Cropped around one cell; peripheral blood smear; Romanowsky-type stain.
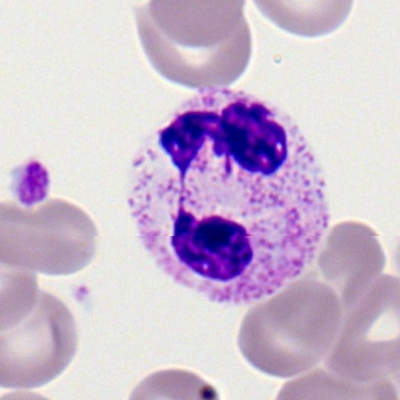

Morphological class — segmented neutrophil.